Bone marrow aspirate smear — 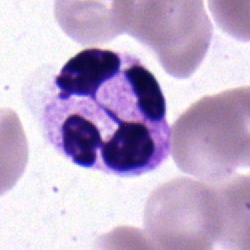 Q: Identify the cell.
A: Segmented neutrophil.